Bone marrow smear:
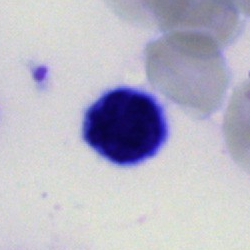
The cell type is lymphocyte.